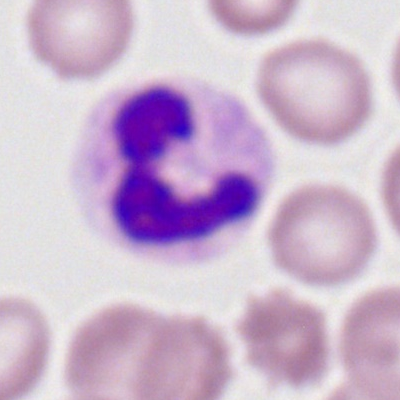Neutrophil (segmented).